Bone marrow aspirate smear. Brightfield, 40× oil-immersion objective. Cropped around one cell: 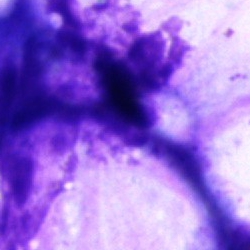Artifact.